Bone marrow smear: 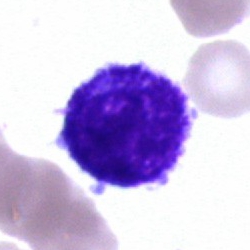 The cell shown is a lymphocyte.